Bone marrow aspirate smear · cell of interest centered in the field.
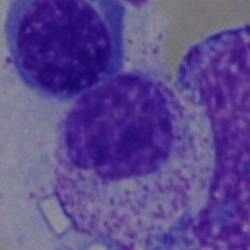 Classification: myelocyte.